40× oil immersion; bone marrow aspirate smear
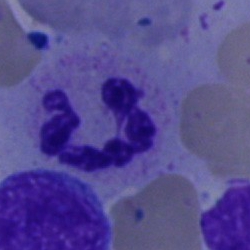

Cell = segmented neutrophil.